Bone marrow aspirate smear.
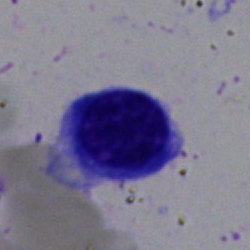 Q: What cell is this?
A: It is a lymphocyte.